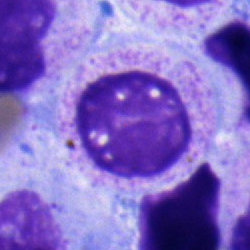
Morphology → myelocyte.